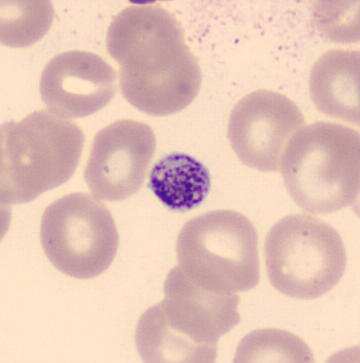
Peripheral blood film.

Platelet (thrombocyte).